Bone marrow aspirate smear
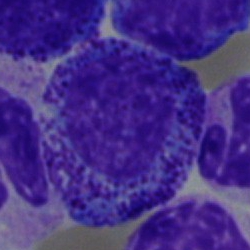
Cell type — promyelocyte.